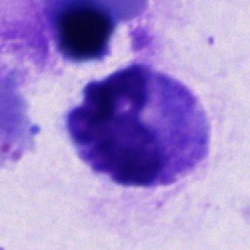
Unidentifiable cell.